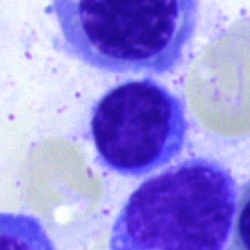

Cell type = lymphocyte.